Bone marrow aspirate smear:
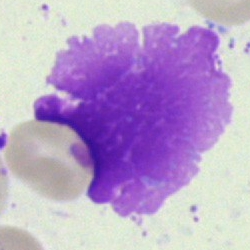Cell at the center identified as an artifact.